40× objective, oil immersion. Bone marrow aspirate smear:
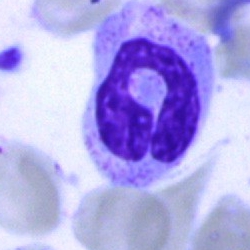

Specimen: bone marrow smear.
Cell: segmented neutrophil.